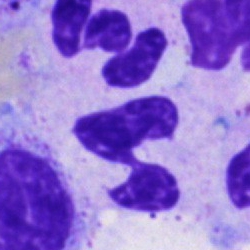
Cell: polymorphonuclear neutrophil.